Brightfield, 40× oil-immersion objective. Bone marrow smear.
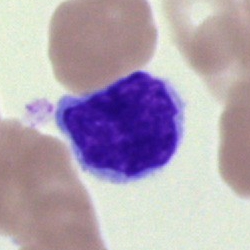Q: Which cell type is shown here?
A: A lymphocyte.